Bone marrow aspirate smear; 250×250.
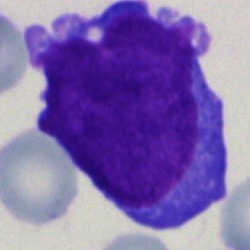
Impression — blast.